Cell of interest centered in the field; bone marrow aspirate smear — 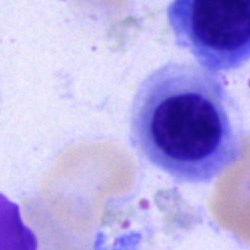

The cell type is normoblast.